Bone marrow aspirate smear; brightfield microscopy, 40× oil immersion
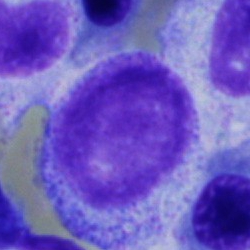

Classification = myelocyte.